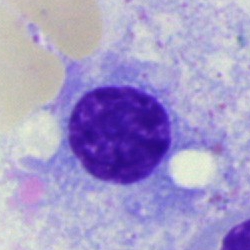
Specimen: bone marrow aspirate smear.
Cell type: erythroblast.